250×250 px · bone marrow aspirate smear: 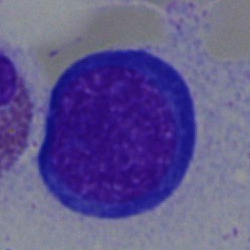

Cell type: proerythroblast.